Bone marrow aspirate smear:
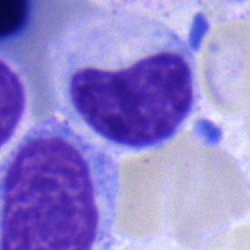 The cell type is neutrophil (segmented).